Bone marrow aspirate smear. 250×250: 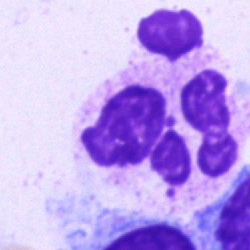Impression → polymorphonuclear neutrophil.